Bone marrow smear.
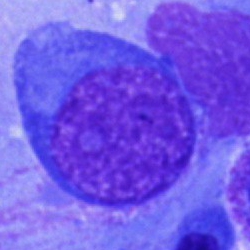
Morphology → blast.